Single-cell crop. Bone marrow aspirate smear.
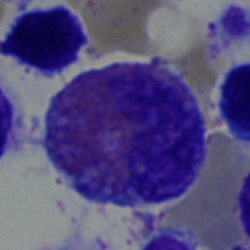The cell shown is an eosinophil.